Cropped around one cell. 250 by 250 pixels. Bone marrow smear — 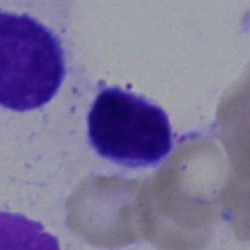

Q: What cell is this?
A: A lymphocyte.